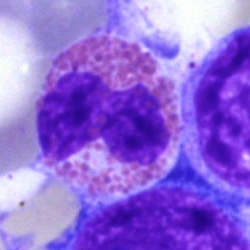

This is an eosinophil.